Bone marrow smear
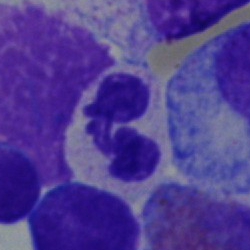
Classification: neutrophil (segmented).